Cropped around one cell · 250×250 px · bone marrow smear
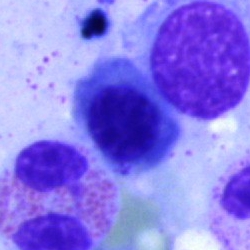

The classification is nucleated red cell.